Bone marrow smear · cropped around one cell
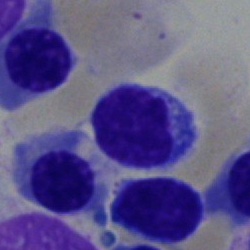
The morphological class is lymphocyte.